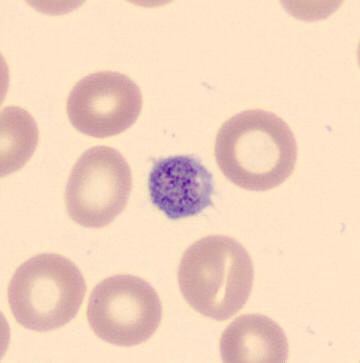

Q: What is this?
A: This is a platelet. Acquisition: Peripheral blood smear.